Bone marrow smear — 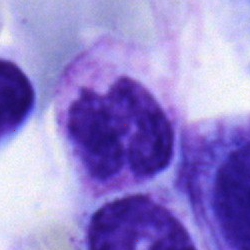

Morphology consistent with a segmented neutrophil.